May-Grünwald-Giemsa stain. Bone marrow aspirate smear:
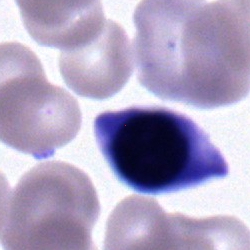 Cell at the center identified as a lymphocyte.